Brightfield microscopy, 40× oil immersion. Pappenheim-stained. Bone marrow aspirate smear.
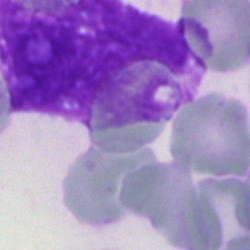
Specimen: bone marrow smear.
Cell: artefact.